Bone marrow smear. Image size 250×250. Field centered on one cell.
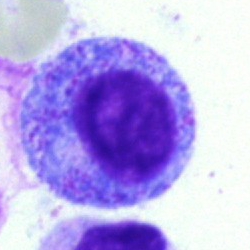 Impression → myelocyte.